250 by 250 pixels. Bone marrow smear. Pappenheim-stained: 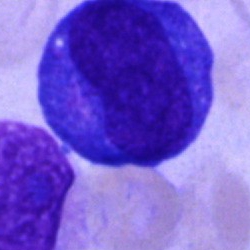

This is a blast cell.